250×250; bone marrow smear — 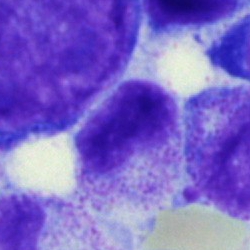 Classification = metamyelocyte.